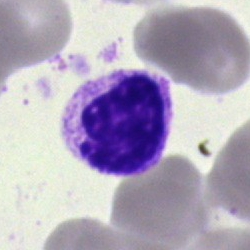Classification = stab cell.